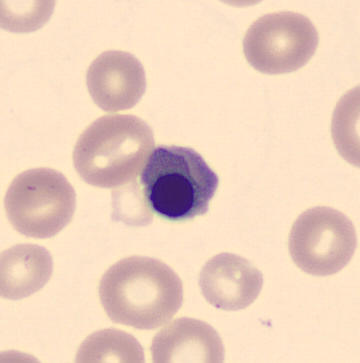

Q: What is this?
A: It is an erythroblast.